40× oil immersion. Bone marrow smear — 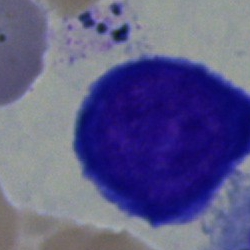
Cell — pronormoblast.